Bone marrow smear:
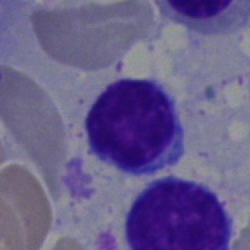 Q: What type of cell is this?
A: This is a lymphocyte.